Bone marrow smear.
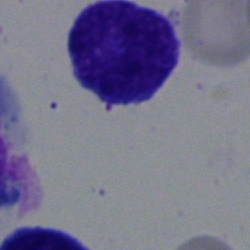 Q: What type of cell is this?
A: It is a lymphocyte.